Bone marrow smear: 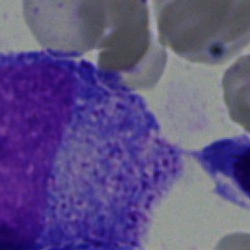
The cell shown is a promyelocyte.